Bone marrow smear.
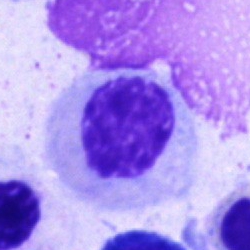This is a nucleated red cell.